Pappenheim-stained · bone marrow smear · 250×250 px — 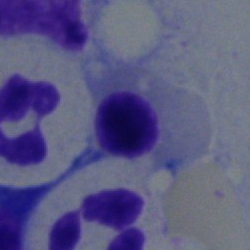 {"cell_type": "nucleated red blood cell", "lineage": "erythroid"}